Brightfield microscopy, 40× oil immersion · bone marrow aspirate smear · May-Grünwald-Giemsa/Pappenheim stain
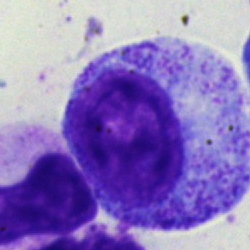This is a progranulocyte.